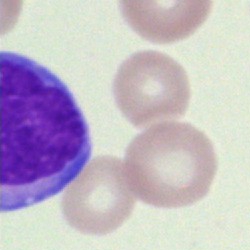Impression → unidentifiable cell.